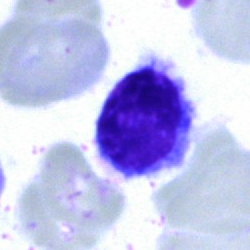

The cell shown is a lymphocyte.